Cropped around one cell. Image size 250×250. Bone marrow smear
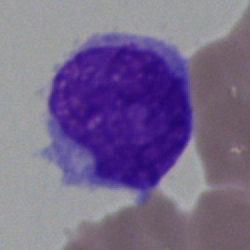This is a blast.